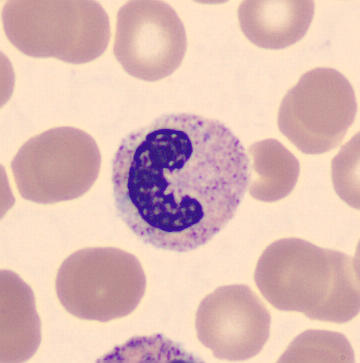Imaged on a CellaVision DM96 analyser. Specimen: peripheral blood smear.
Morphological class: stab cell.
Lineage: myeloid.